May-Grünwald-Giemsa/Pappenheim stain. Bone marrow aspirate smear
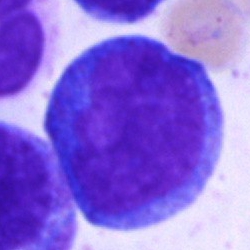
{"cell_type": "blast"}